Bone marrow smear
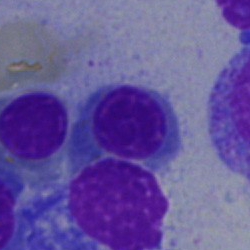

Cell = erythroblast.